Bone marrow smear. MGG-stained. 250 by 250 pixels:
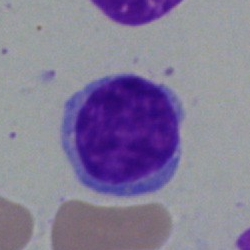The cell shown is a lymphocyte.